Bone marrow aspirate smear — 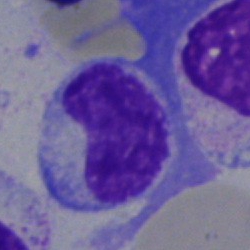

Q: What type of cell is this?
A: Band neutrophil.